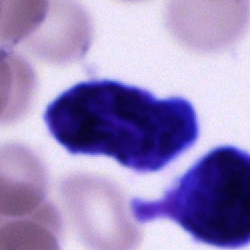

Q: What is shown here?
A: Unidentifiable cell.